Bone marrow smear: 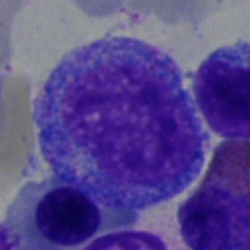
{"cell_type": "progranulocyte"}